Bone marrow aspirate smear: 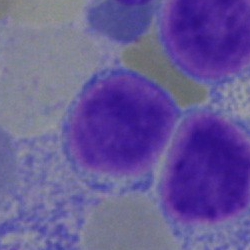Specimen: bone marrow smear.
Cell type: lymphocyte.